Bone marrow aspirate smear:
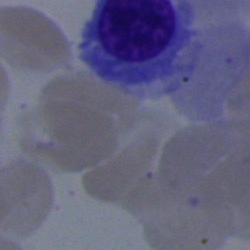
Cell type: erythroblast.